Bone marrow aspirate smear — 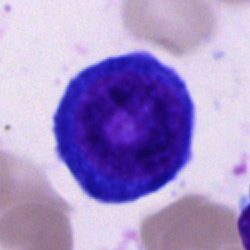 Morphological class: proerythroblast.